Bone marrow smear; single-cell crop — 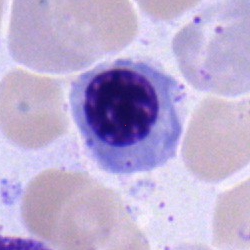 Impression → erythroblast.